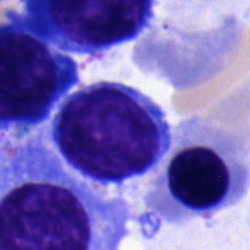Q: What type of cell is this?
A: A lymphocyte.